Peripheral blood smear. Cropped around one cell: 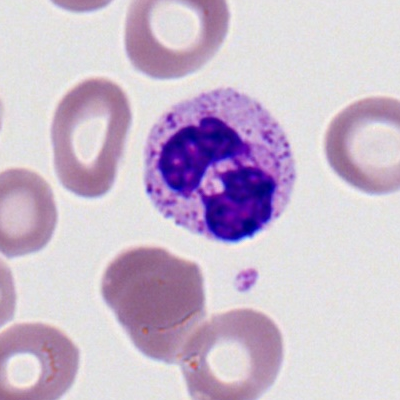 {"cell_type": "polymorphonuclear neutrophil", "lineage": "myeloid"}